Bone marrow smear; cell of interest centered in the field: 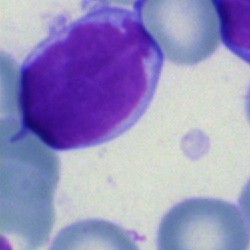Lymphocyte.